Pappenheim-stained. Bone marrow aspirate smear — 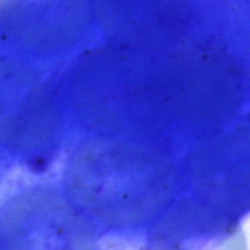Q: What is shown here?
A: This is an artifact.